Bone marrow smear. Brightfield microscopy, 40× oil immersion
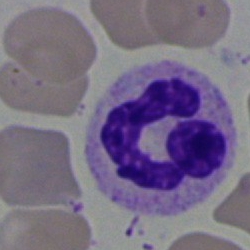 Cell: neutrophil (segmented).